Peripheral blood smear · cell of interest centered in the field
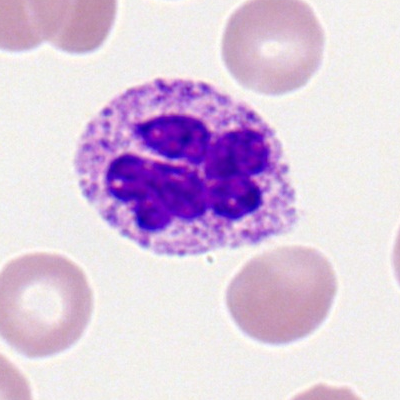
{"cell_type": "neutrophil (segmented)", "lineage": "myeloid"}